400 by 400 pixels · peripheral blood smear · cell of interest centered in the field
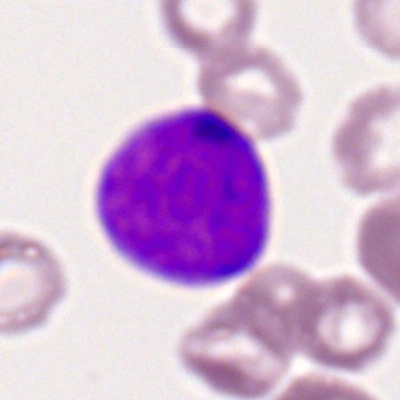

Morphological class — myeloid blast.